Bone marrow aspirate smear — 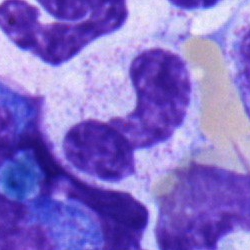

Morphology — stab cell.